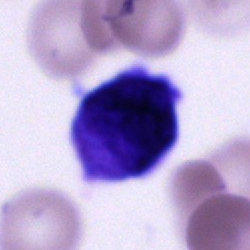An unidentifiable cell.